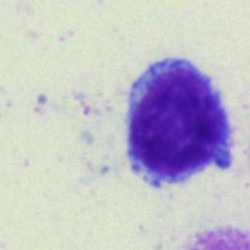
Q: What cell is this?
A: A lymphocyte.